Bone marrow smear
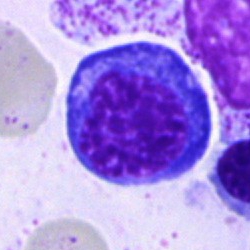

Morphology consistent with a nucleated red cell.